Peripheral blood smear:
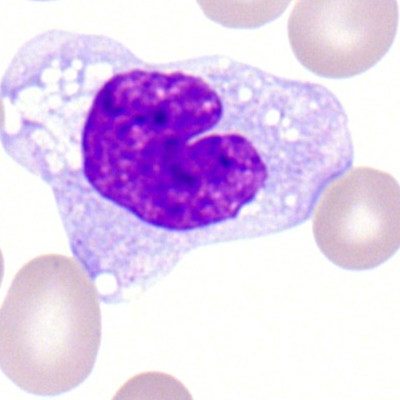
Morphology — monocyte.